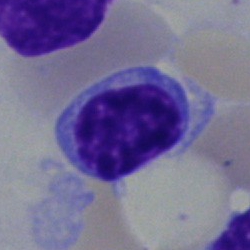 Q: What type of cell is this?
A: Lymphocyte.